Peripheral blood smear. M8 digital microscope (Precipoint), 100× oil immersion.
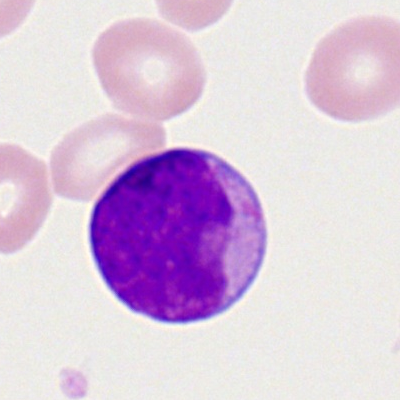 Morphological class — myeloblast.